Peripheral blood smear — 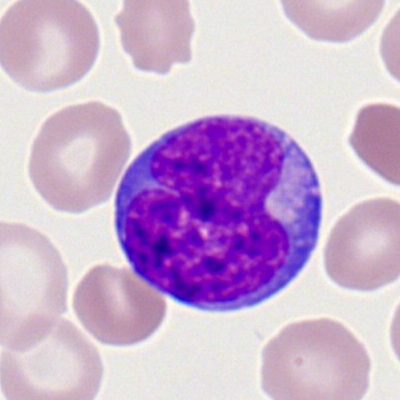 Morphology → myeloid blast.